Bone marrow aspirate smear; cropped around one cell; brightfield, 40× oil-immersion objective.
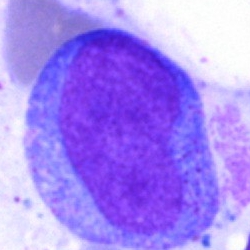Morphology consistent with a promyelocyte.